Bone marrow aspirate smear — 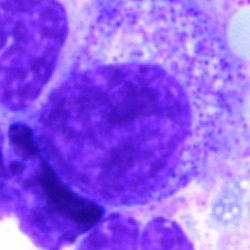Impression → normoblast.